Bone marrow aspirate smear
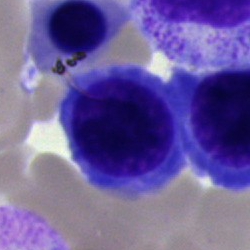 This is a nucleated red blood cell.